Bone marrow aspirate smear — 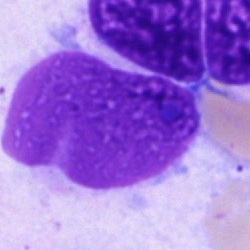

Cell — artifact.